Bone marrow aspirate smear.
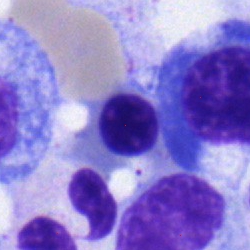

This is a normoblast.